Bone marrow aspirate smear — 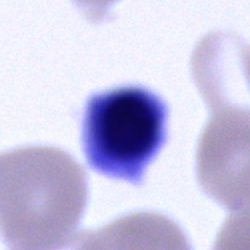 Morphology consistent with a nucleated red blood cell.